100× oil immersion · peripheral blood smear
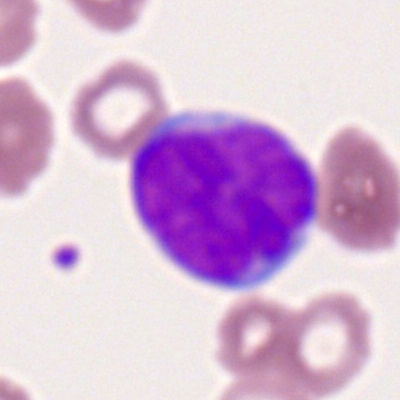 Impression → myeloblast.